Bone marrow smear. Cell of interest centered in the field. MGG-stained:
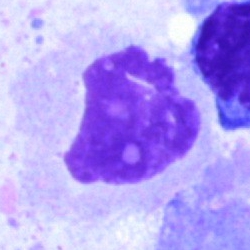
The classification is artifact.